Bone marrow aspirate smear:
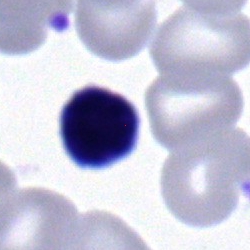Showing a lymphocyte.